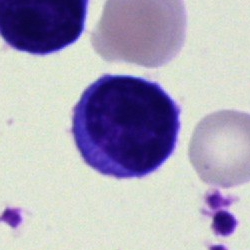
The morphological class is lymphocyte.